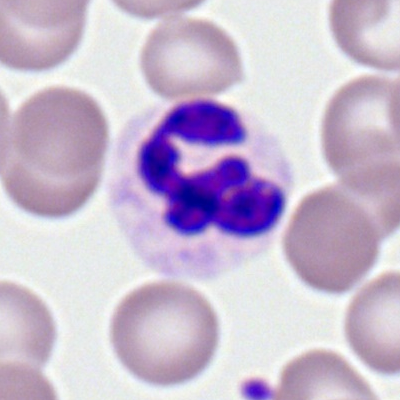 Specimen: peripheral blood smear.
Cell type: polymorphonuclear neutrophil.
Lineage: myeloid.